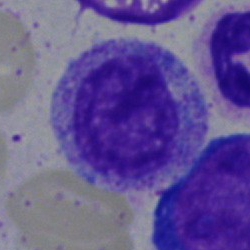

A myelocyte.